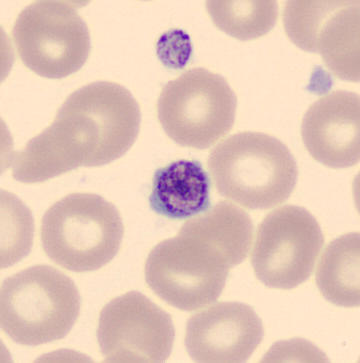Morphology consistent with a thrombocyte.